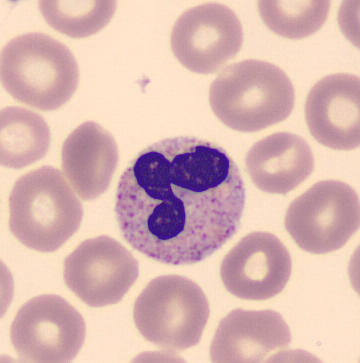Preparation: Image size 360×363; peripheral blood film.

Q: What type of cell is this?
A: It is a band-form neutrophil.